Bone marrow smear — 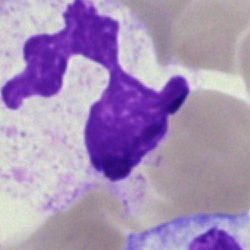 Specimen: bone marrow smear.
Cell: neutrophil (segmented).
Lineage: myeloid.